Peripheral blood film.
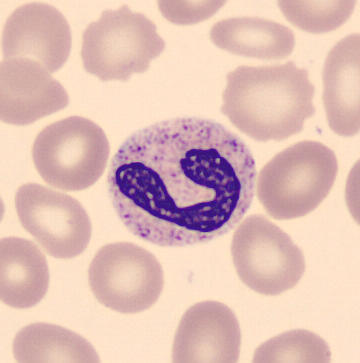Morphology consistent with a neutrophil (band).